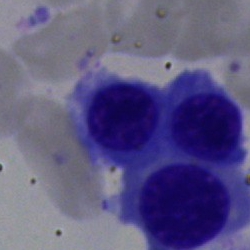
Morphology consistent with a nucleated red blood cell.